Bone marrow smear
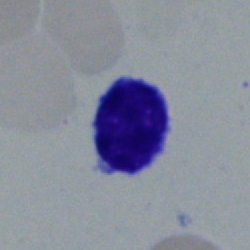
Specimen: bone marrow aspirate smear.
Classification: lymphocyte.
Lineage: lymphoid.